Cell of interest centered in the field. Bone marrow aspirate smear
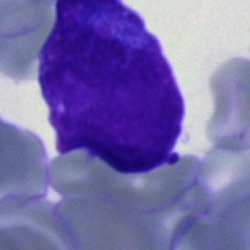 Blast.